Bone marrow smear:
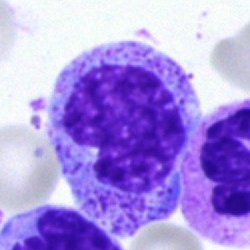 {"cell_type": "metamyelocyte"}